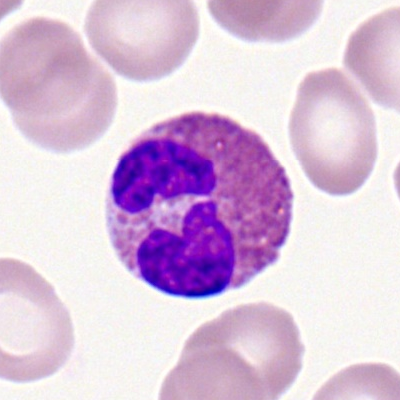 Showing an eosinophil.